Cell of interest centered in the field · bone marrow smear — 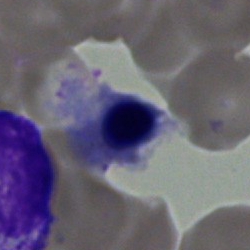Q: What is the morphological classification of this cell?
A: Nucleated red cell.